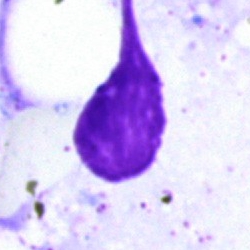 Q: What is shown here?
A: It is an artefact.